Bone marrow aspirate smear — 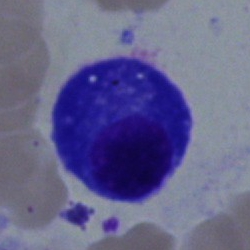 Morphology — plasmacyte.